250 by 250 pixels. Bone marrow aspirate smear:
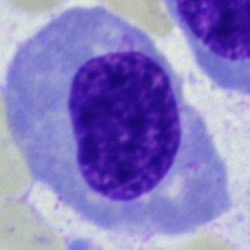 Morphological class = erythroblast.